Bone marrow aspirate smear: 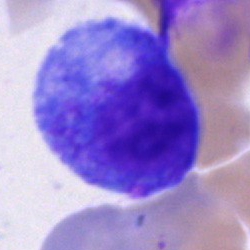

Cell type — promyelocyte.